Bone marrow smear.
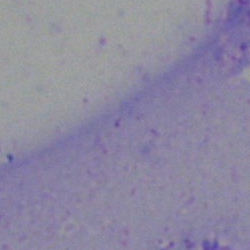

Cell type: artifact.